Bone marrow aspirate smear · brightfield microscopy, 40× oil immersion.
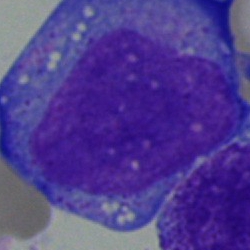

Q: What cell is this?
A: This is a blast.